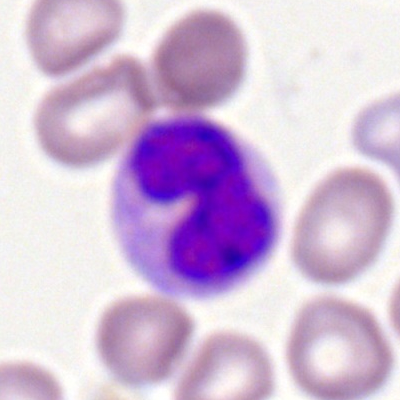Morphology consistent with a segmented neutrophil.